Single-cell crop. Peripheral blood film. 400×400.
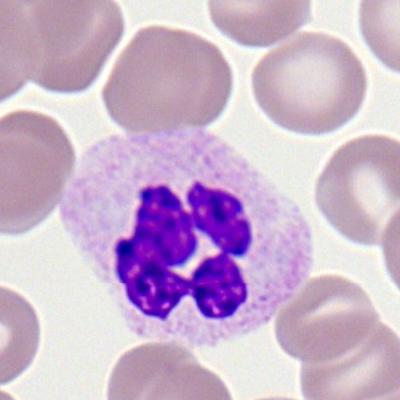A segmented neutrophil.